Bone marrow smear.
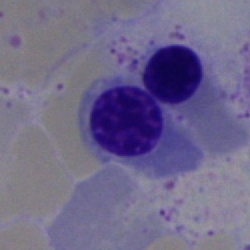 Morphological class: erythroblast.